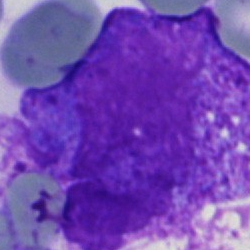
Cell — artifact.